Bone marrow smear.
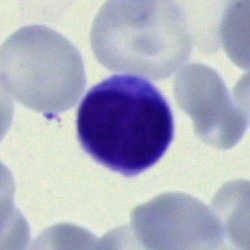
Morphology → lymphocyte.